Field centered on one cell. Bone marrow aspirate smear. Pappenheim-stained: 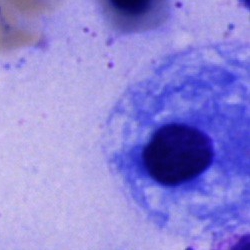 Cell — plasma cell.